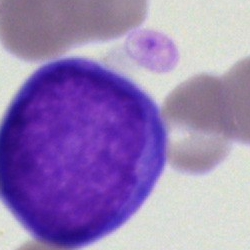Q: What cell is this?
A: A blast.